Brightfield microscopy, 40× oil immersion. May-Grünwald-Giemsa stain. Bone marrow smear
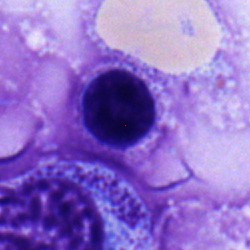

Classification — lymphocyte.